Brightfield microscopy, 40× oil immersion. Bone marrow smear — 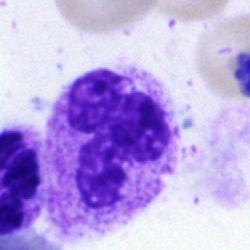

The cell shown is a neutrophil (segmented).